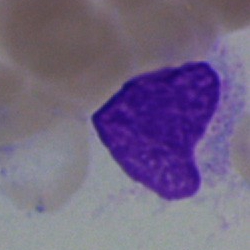

Cell type — artefact.